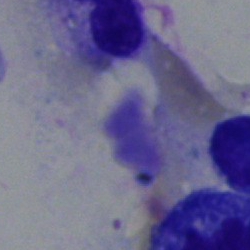Q: What is shown here?
A: An artifact.